Bone marrow aspirate smear.
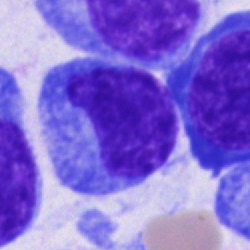

Morphology → plasmacyte.